100× oil immersion, 14.14 px/µm; peripheral blood smear:
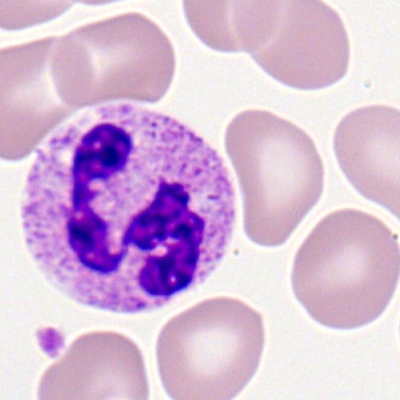 Classification — segmented neutrophil.